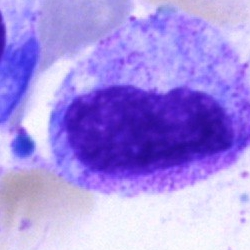The morphological class is progranulocyte.